MGG-stained. Cell of interest centered in the field. Bone marrow aspirate smear: 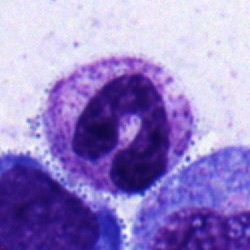This is a stab cell.